40× oil immersion; bone marrow smear.
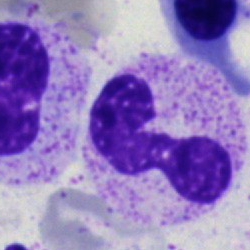 Band-form neutrophil.